Bone marrow aspirate smear · 250×250 · cropped around one cell
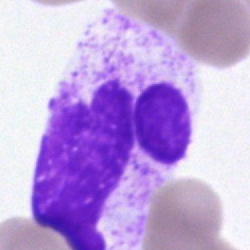 Specimen: bone marrow smear.
Morphological class: artefact.